Bone marrow smear — 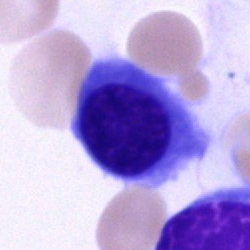 Nucleated red blood cell.